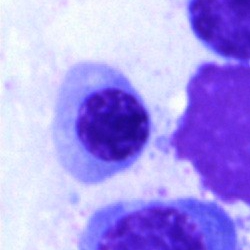Bone marrow smear showing a nucleated red blood cell.